Single-cell crop; 250 by 250 pixels; bone marrow smear
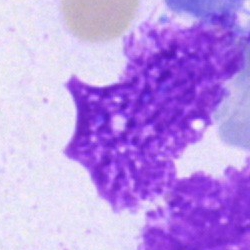
Cell type = artefact.